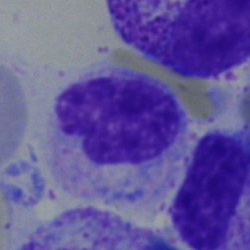

Specimen: bone marrow smear.
Cell: metamyelocyte.
Lineage: myeloid.